Bone marrow aspirate smear — 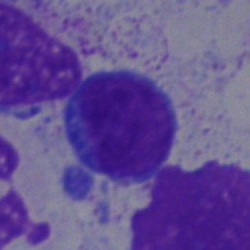
{"cell_type": "lymphocyte", "lineage": "lymphoid"}